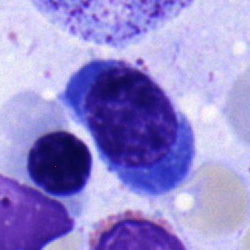

Nucleated red cell.